Bone marrow smear — 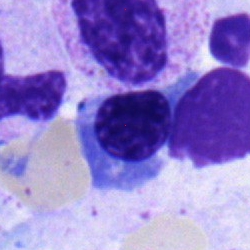
Showing a nucleated red cell.